Bone marrow aspirate smear: 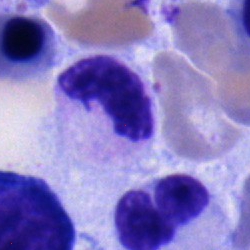
The cell is band-form neutrophil.